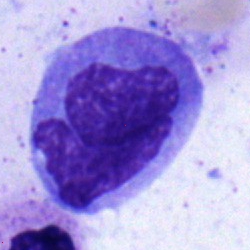 Cell at the center identified as a monocyte.